Bone marrow aspirate smear.
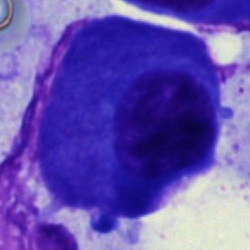Q: What type of cell is this?
A: This is a plasma cell.